Peripheral blood film. Romanowsky-stained.
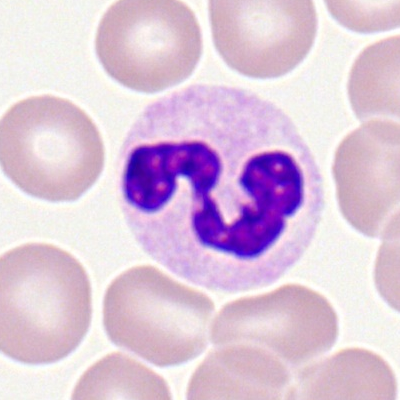
The cell shown is a polymorphonuclear neutrophil.